Bone marrow aspirate smear: 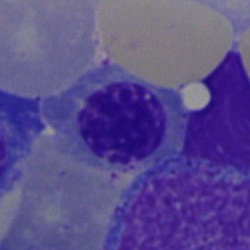

Cell: nucleated red cell.